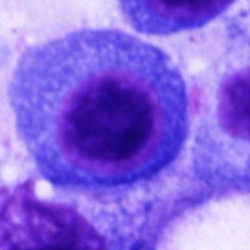
Bone marrow smear showing a plasma cell.